Bone marrow aspirate smear: 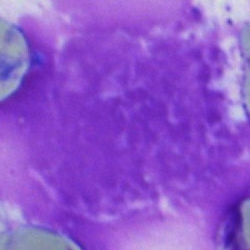
{"cell_type": "artefact"}